Peripheral blood film · M8 digital microscope (Precipoint), 100× oil immersion:
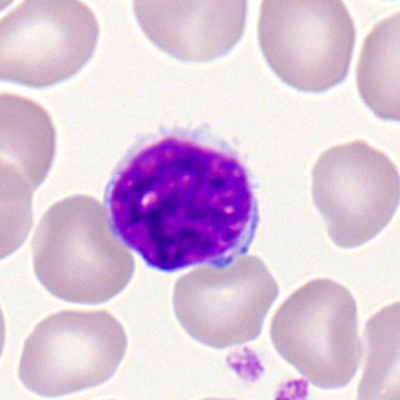{"cell_type": "lymphocyte", "lineage": "lymphoid"}